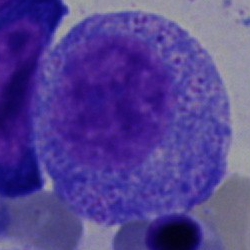{"cell_type": "promyelocyte"}